MGG-stained · bone marrow aspirate smear · 40× objective, oil immersion — 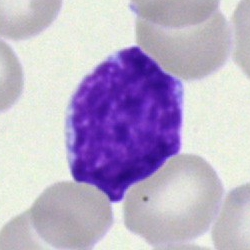This is a blast cell.